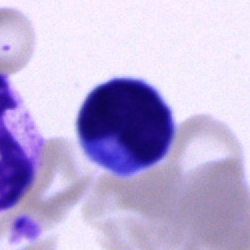Single-cell crop from a bone marrow smear: lymphocyte.